Bone marrow aspirate smear. May-Grünwald-Giemsa/Pappenheim stain.
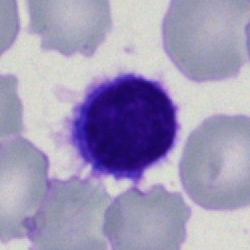

Classification = lymphocyte.